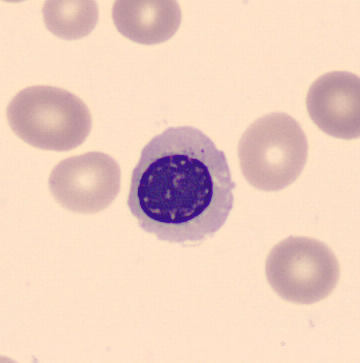 Morphological class: nucleated red cell.